Bone marrow aspirate smear:
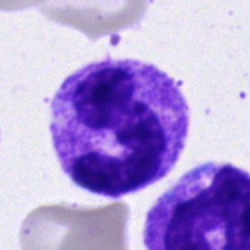Q: What type of cell is this?
A: A polymorphonuclear neutrophil.